Bone marrow aspirate smear
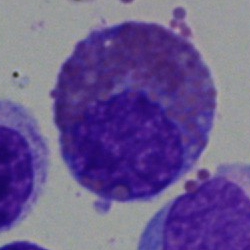 Q: Which cell type is shown here?
A: This is an eosinophilic granulocyte.